Brightfield, 40× oil-immersion objective · bone marrow smear · cropped around one cell — 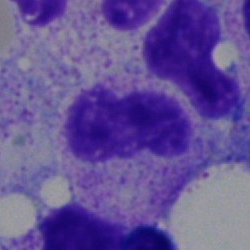
Impression → neutrophil (band).